Bone marrow smear; 250×250 px: 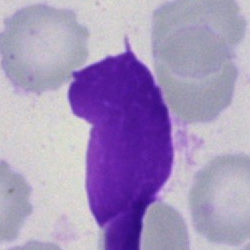 An artefact.